Bone marrow aspirate smear:
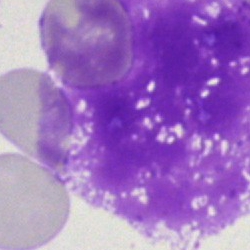 Cell at the center identified as an artifact.